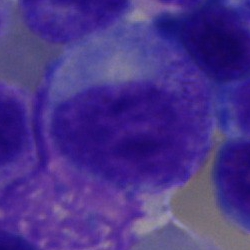
Cell type = myelocyte.